Single-cell crop · 40× oil immersion · bone marrow aspirate smear:
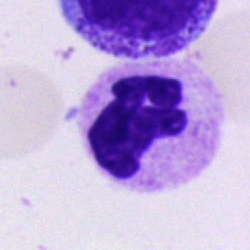

{"cell_type": "polymorphonuclear neutrophil", "lineage": "myeloid"}